250×250 px; bone marrow smear — 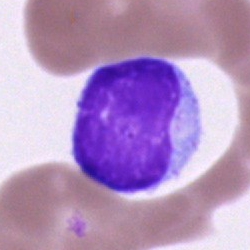
Classification = lymphocyte.